Bone marrow smear — 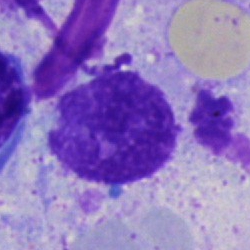
Cell type = artifact.